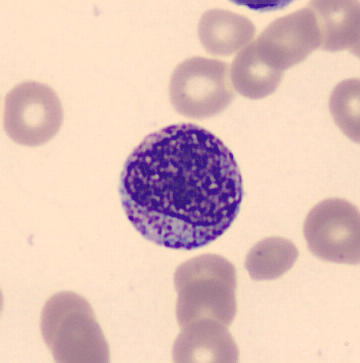 Preparation: 360×363. Peripheral blood smear. Morphology — myelocyte.